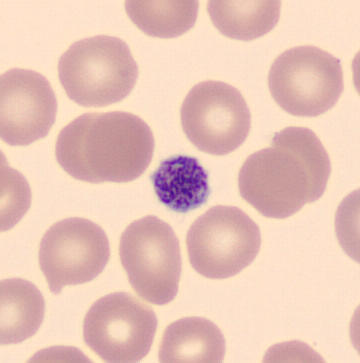Peripheral blood film · May Grünwald-Giemsa stain.

Classification: platelet.